40× oil immersion · bone marrow smear: 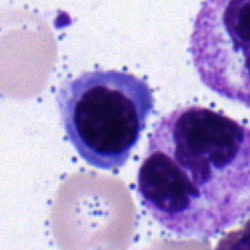 Q: What cell is this?
A: It is a normoblast.